Bone marrow aspirate smear:
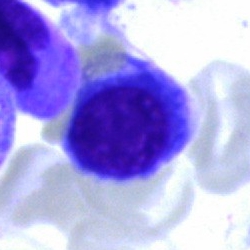Cell = normoblast.